Cell of interest centered in the field; bone marrow aspirate smear; 250×250 px — 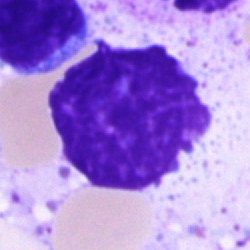
This is an artifact.